Bone marrow aspirate smear. Cell of interest centered in the field
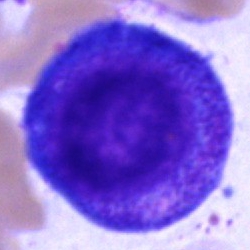

Cell type — progranulocyte.